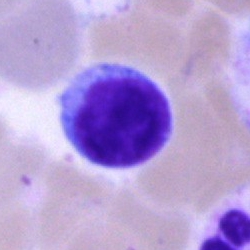 The cell shown is a lymphocyte.